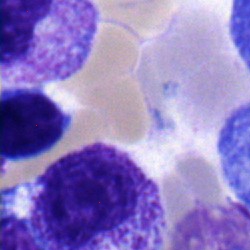
Cell type: lymphocyte.